Bone marrow aspirate smear; cropped around one cell.
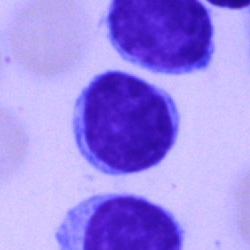 A lymphocyte.